Bone marrow aspirate smear; 40× oil immersion
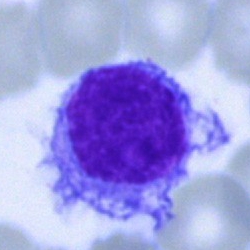

This is a hairy cell.